Bone marrow smear: 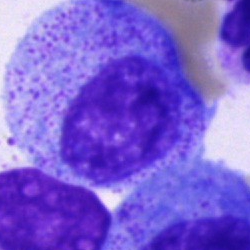 Cell: promyelocyte.